Bone marrow smear. 250×250: 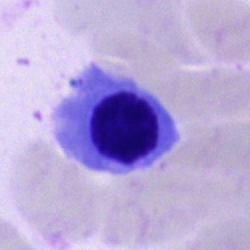Cell type — nucleated red blood cell.